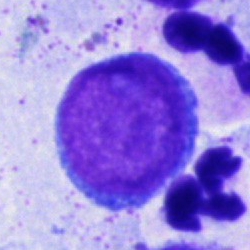

Specimen: bone marrow smear.
Cell type: blast.